Bone marrow smear: 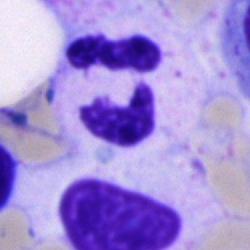Specimen: bone marrow smear.
Morphological class: neutrophil (segmented).